Bone marrow smear:
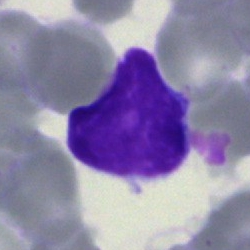

The morphological class is lymphocyte.